250×250 · bone marrow aspirate smear.
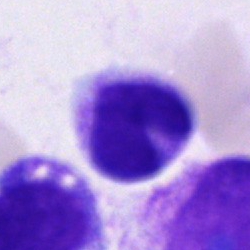Morphological class — unidentifiable cell.